Bone marrow smear:
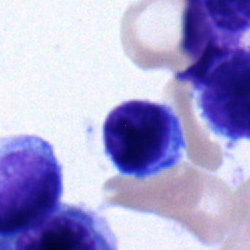The cell shown is a lymphocyte.